Brightfield, 40× oil-immersion objective; bone marrow smear; image size 250×250.
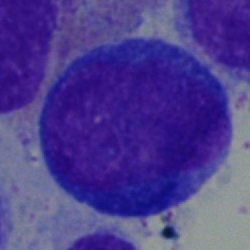
A proerythroblast.